May-Grünwald-Giemsa stain. Bone marrow aspirate smear:
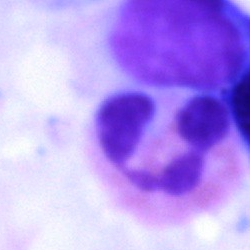 Classification — segmented neutrophil.